Bone marrow aspirate smear:
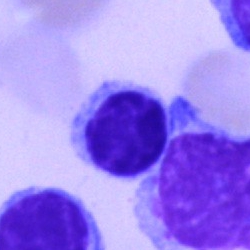

Morphological class: lymphocyte.